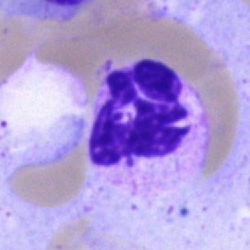

The cell shown is a segmented neutrophil.